Single-cell crop; peripheral blood film — 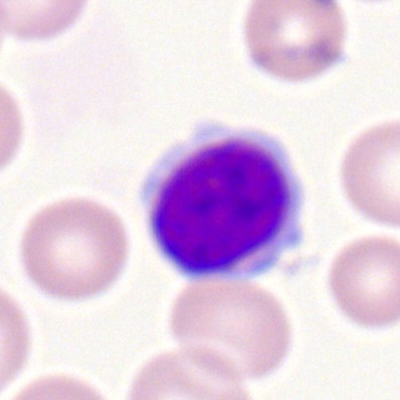Showing a lymphocyte.